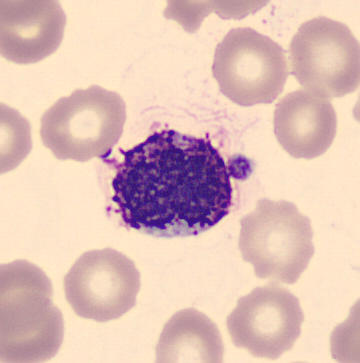
Acquisition: May Grünwald-Giemsa stain; peripheral blood film. Q: What is this?
A: A basophil.